Peripheral blood smear: 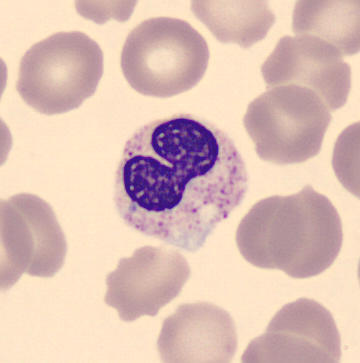 Q: Identify the cell.
A: This is a band-form neutrophil.